Bone marrow smear.
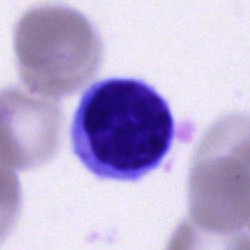Cell at the center identified as a lymphocyte.